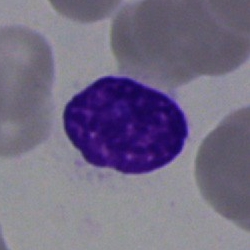The cell type is artefact.